May-Grünwald-Giemsa stain; bone marrow aspirate smear; 40× objective, oil immersion — 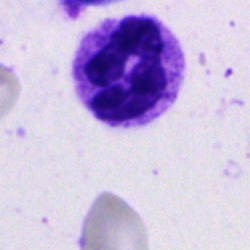Q: Which cell type is shown here?
A: This is a neutrophil (segmented).